Bone marrow aspirate smear.
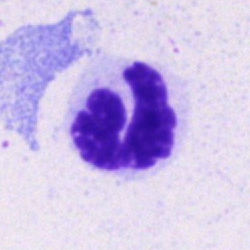

Q: What is the morphological classification of this cell?
A: A neutrophil (segmented).